Bone marrow aspirate smear.
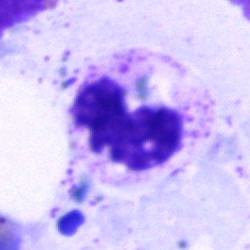
{"cell_type": "segmented neutrophil"}